Bone marrow aspirate smear: 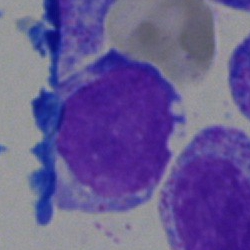

Specimen: bone marrow aspirate smear.
Cell: blast.